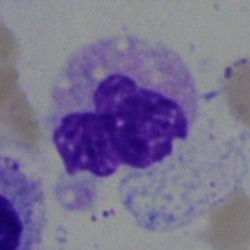
Polymorphonuclear neutrophil.